Bone marrow aspirate smear; 250×250 px; 40× oil immersion
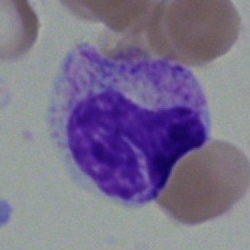
{"cell_type": "band-form neutrophil"}